Bone marrow aspirate smear: 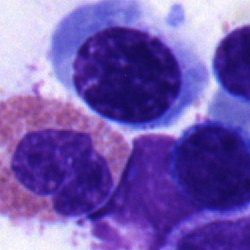

Impression — nucleated red blood cell.